Bone marrow aspirate smear: 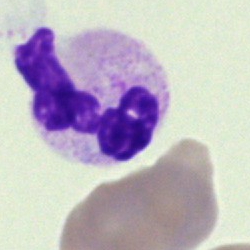
Morphological class — segmented neutrophil.